Bone marrow smear · May-Grünwald-Giemsa/Pappenheim stain: 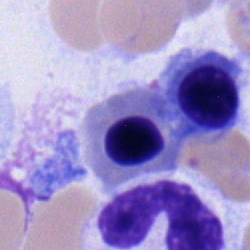

The cell type is erythroblast.